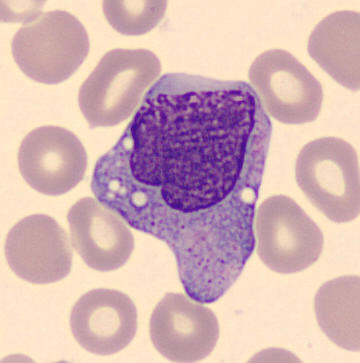

Cell — monocyte.